Peripheral blood smear
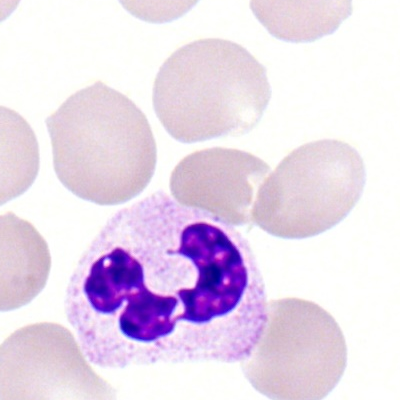
Specimen: peripheral blood film.
Classification: polymorphonuclear neutrophil.
Lineage: myeloid.